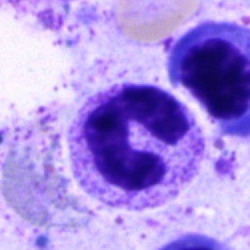

Q: What is shown here?
A: This is a neutrophil (segmented).